Bone marrow aspirate smear.
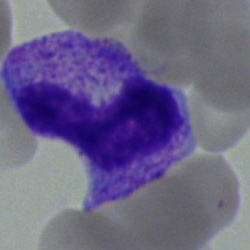
Classification = band neutrophil.